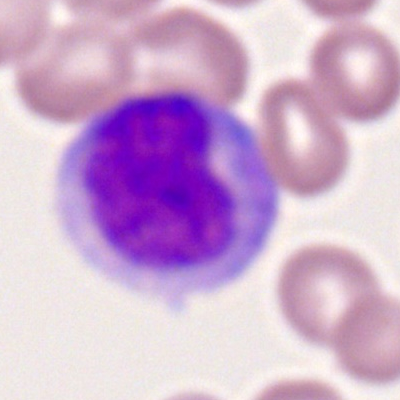The morphological class is monocyte.